40× objective, oil immersion. Bone marrow smear:
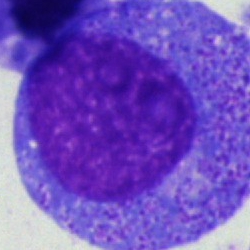A progranulocyte.